Single-cell crop · bone marrow aspirate smear · May-Grünwald-Giemsa/Pappenheim stain:
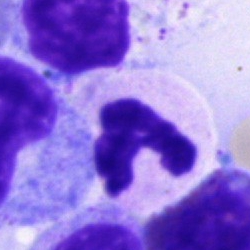

Q: Which cell type is shown here?
A: It is a polymorphonuclear neutrophil.